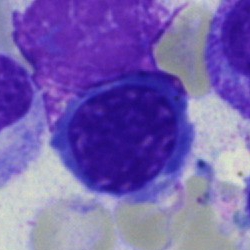
Cell: nucleated red blood cell.